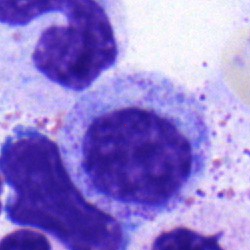Impression → myelocyte.